Bone marrow smear — 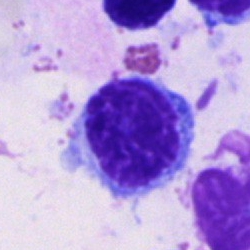
Q: What is shown here?
A: A lymphocyte.